Bone marrow smear.
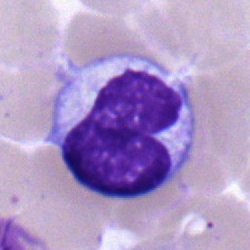
Morphological class = stab cell.